Bone marrow aspirate smear: 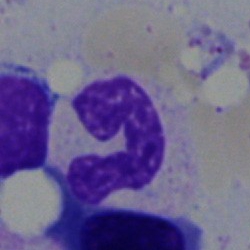
Morphology consistent with a neutrophil (segmented).